Peripheral blood film. 400×400
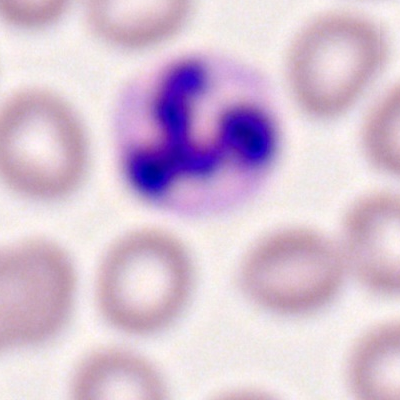

The cell shown is a segmented neutrophil.